Bone marrow smear.
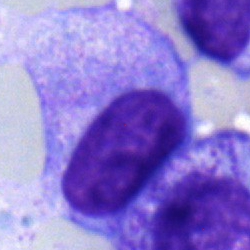The morphological class is plasmacyte.